Bone marrow smear:
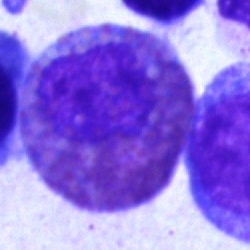
This is an eosinophil.